Bone marrow aspirate smear
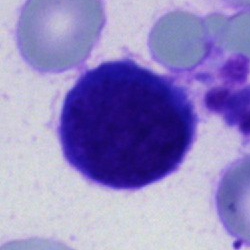 Showing an unidentifiable cell.